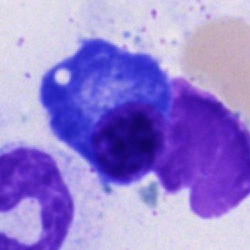

A plasmacyte on a bone marrow smear.